Bone marrow smear
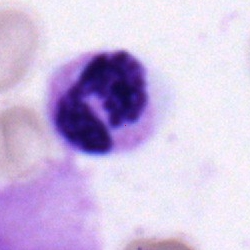

Morphology consistent with a neutrophil (segmented).